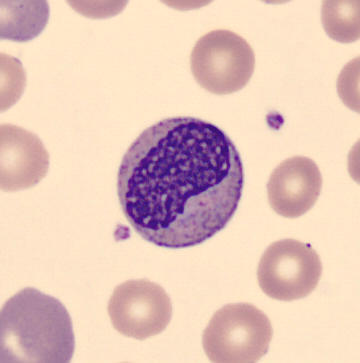
Q: What is shown here?
A: It is a metamyelocyte.